250 by 250 pixels. Bone marrow aspirate smear. Cropped around one cell — 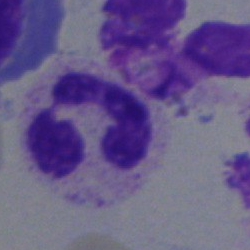
Showing a neutrophil (segmented).